Bone marrow aspirate smear — 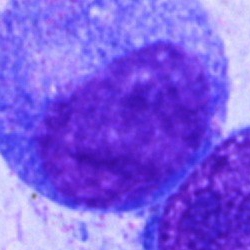Cell at the center identified as a promyelocyte.